Bone marrow aspirate smear — 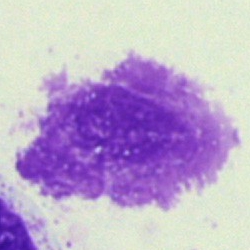 Showing an artefact.